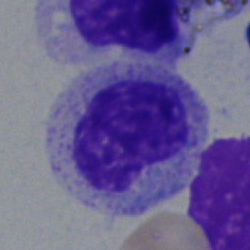

Impression — metamyelocyte.